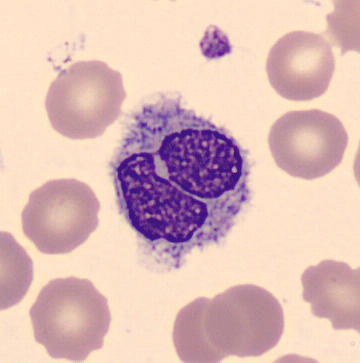

Peripheral blood film.

Cell type: monocyte.